Bone marrow smear:
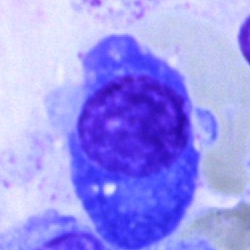 Cell — plasmacyte.